Bone marrow smear. Brightfield microscopy, 40× oil immersion:
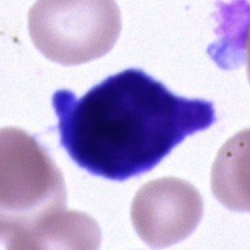Unidentifiable cell.